Bone marrow aspirate smear
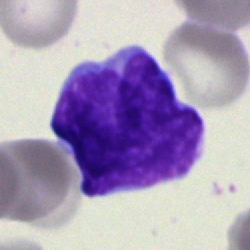 Q: What is the morphological classification of this cell?
A: It is a blast.